Bone marrow smear: 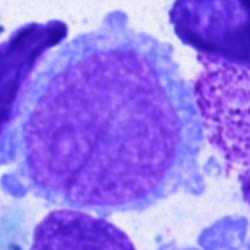
Morphology consistent with a blast cell.